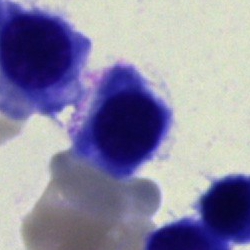
Specimen: bone marrow smear.
Morphological class: nucleated red cell.
Lineage: erythroid.